Bone marrow smear. Field centered on one cell. Image size 250×250
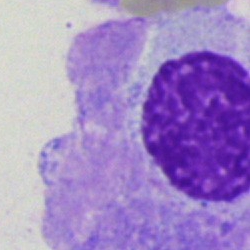 A plasma cell.